Peripheral blood smear: 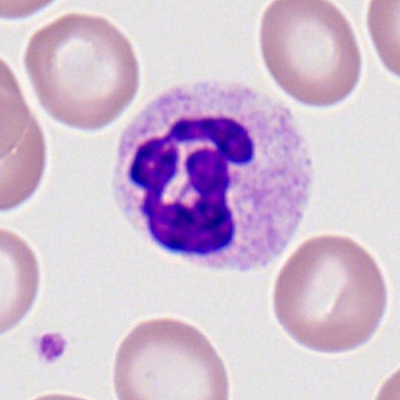 Morphology consistent with a neutrophil (segmented).